Bone marrow smear
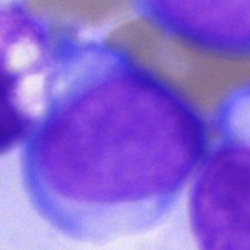 Classification: blast.